Brightfield, 40× oil-immersion objective · bone marrow aspirate smear:
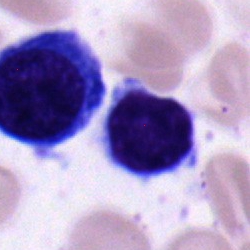Q: What cell is this?
A: Lymphocyte.